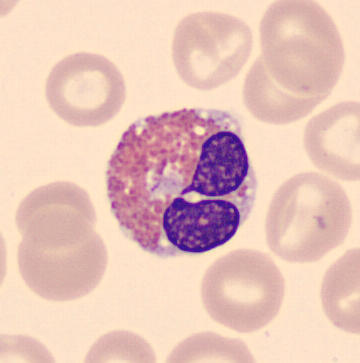
Image: Peripheral blood smear · 360×363 · MGG-stained.
The cell type is eosinophil.